Bone marrow smear. Single-cell crop. 250 by 250 pixels:
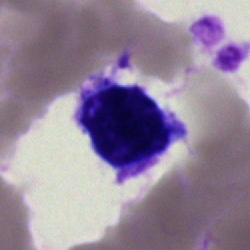

Classification — artifact.